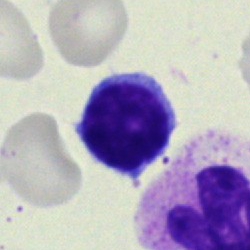

Morphological class — lymphocyte.